May-Grünwald-Giemsa/Pappenheim stain; bone marrow aspirate smear; cell of interest centered in the field: 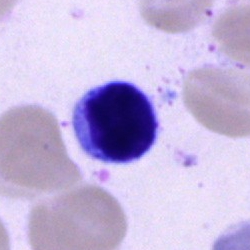 Q: What is shown here?
A: This is a lymphocyte.